Bone marrow smear
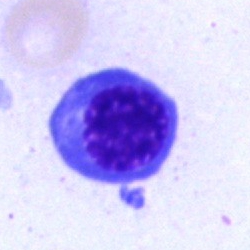A nucleated red cell.